Brightfield, 40× oil-immersion objective · bone marrow smear: 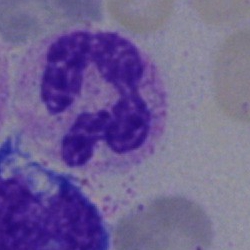Cell type: segmented neutrophil.